Bone marrow smear:
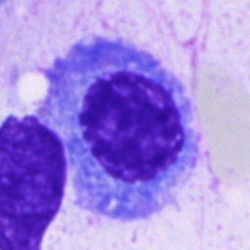
Morphology consistent with a plasma cell.